250 by 250 pixels · bone marrow smear.
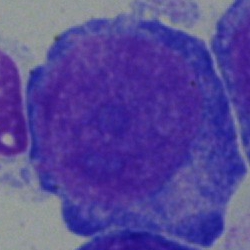Morphology → proerythroblast.